Bone marrow aspirate smear:
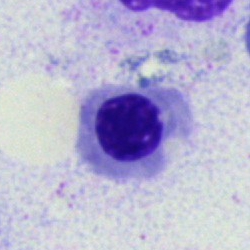

Q: What is the morphological classification of this cell?
A: It is a normoblast.